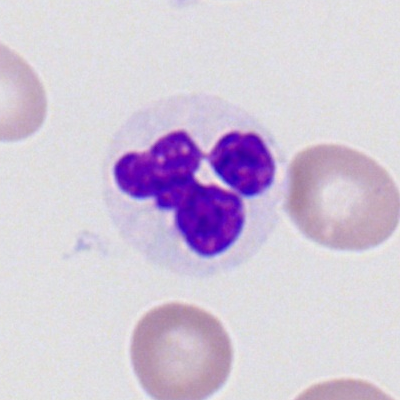

Segmented neutrophil.